Field centered on one cell. 40× objective, oil immersion. Bone marrow smear
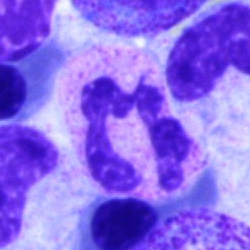
Cell at the center identified as a segmented neutrophil.